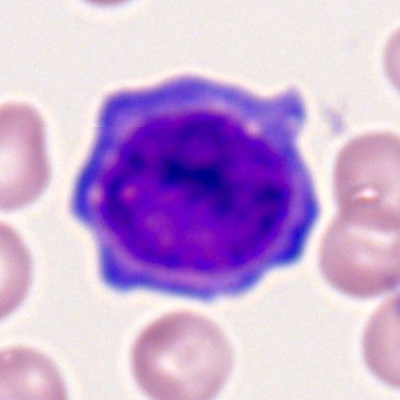

{"cell_type": "myeloblast", "lineage": "myeloid"}